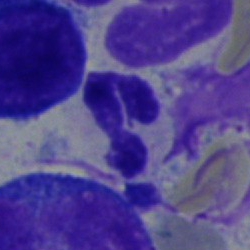
This is a segmented neutrophil.